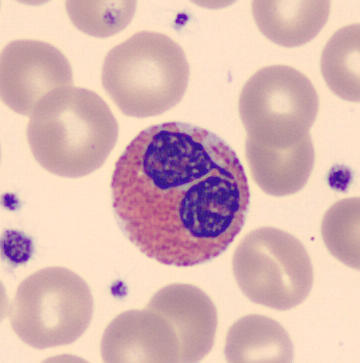
Classification — eosinophilic granulocyte.
Acquisition: Peripheral blood smear.